Field centered on one cell · peripheral blood film
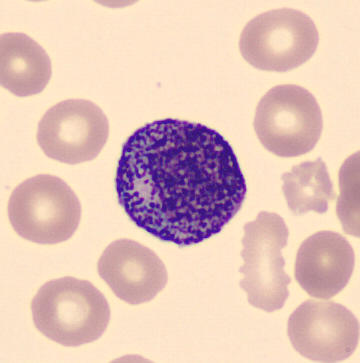 Cell type: progranulocyte.